Bone marrow aspirate smear · Pappenheim-stained.
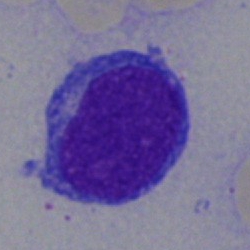
Morphology consistent with a promyelocyte.